Bone marrow smear:
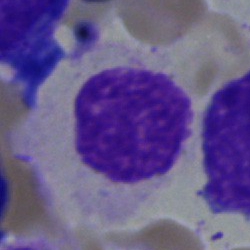The cell shown is a myelocyte.